Bone marrow aspirate smear — 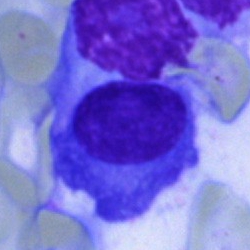 Q: What is shown here?
A: Plasmacyte.